Bone marrow smear · 40× objective, oil immersion · image size 250×250.
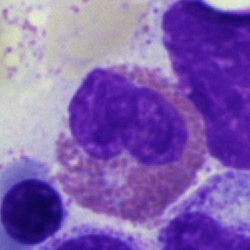

This is an eosinophilic granulocyte.